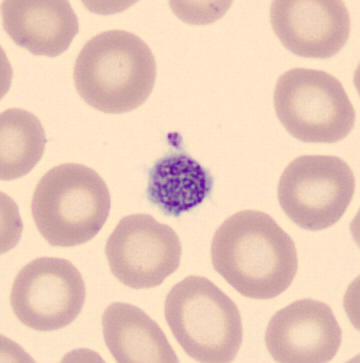
Specimen: peripheral blood smear.
Cell type: platelet (thrombocyte).